250 by 250 pixels; bone marrow aspirate smear — 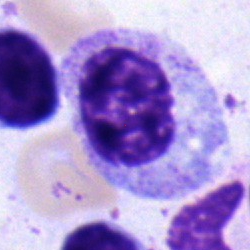Cell at the center identified as a myelocyte.